Bone marrow aspirate smear:
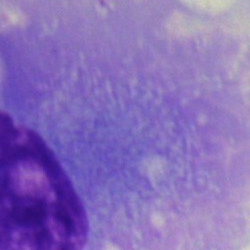Specimen: bone marrow smear.
Morphological class: artifact.